Bone marrow smear:
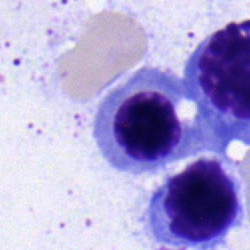
Q: What is the morphological classification of this cell?
A: A nucleated red blood cell.